Bone marrow smear.
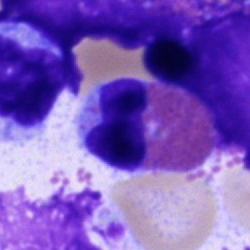
Morphological class — eosinophil.